MGG-stained; bone marrow smear.
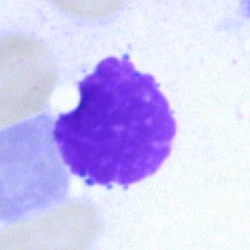

Showing an artefact.